Bone marrow aspirate smear · May-Grünwald-Giemsa stain: 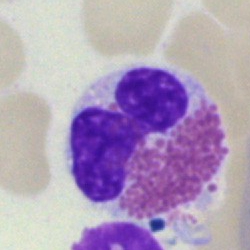 The cell is eosinophilic granulocyte.